Bone marrow aspirate smear · 40× objective, oil immersion
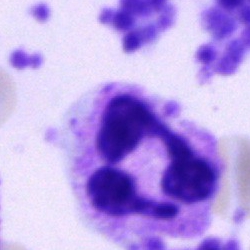Polymorphonuclear neutrophil.